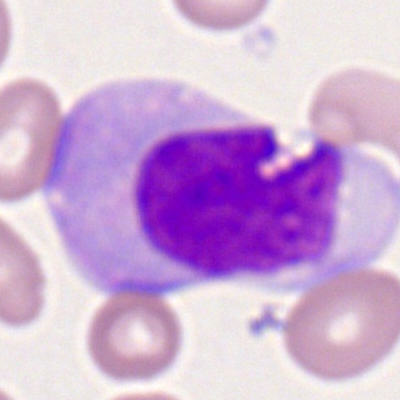
Q: Identify the cell.
A: Monocyte.